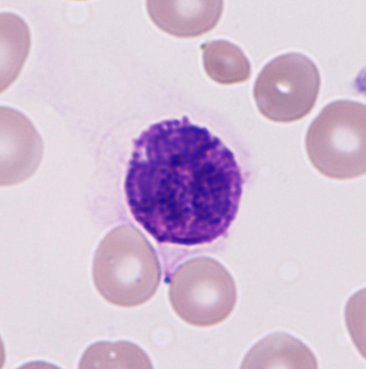 Acquisition: MGG-stained. Specimen: peripheral blood film.
Classification: basophil.
Lineage: myeloid.